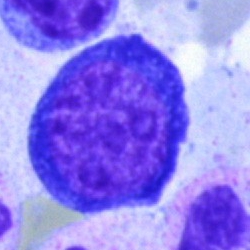
Classification = normoblast.